Bone marrow aspirate smear.
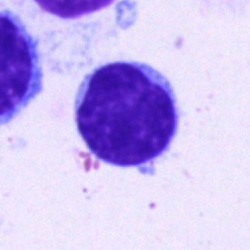
Classification — lymphocyte.